Brightfield, 40× oil-immersion objective; bone marrow smear — 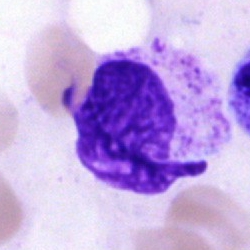 Q: What is shown here?
A: This is an artefact.